Bone marrow aspirate smear
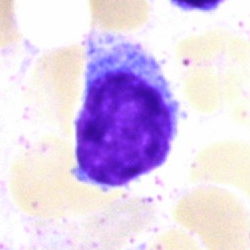Q: What type of cell is this?
A: It is a lymphocyte.